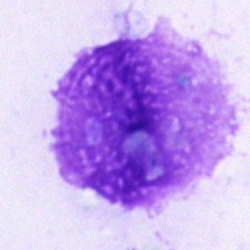Showing an artifact.